40× oil immersion; 250 by 250 pixels; bone marrow smear.
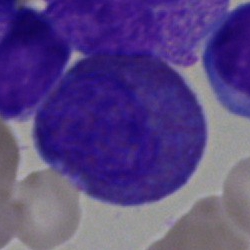

Morphology consistent with an eosinophilic granulocyte.